Bone marrow aspirate smear; brightfield microscopy, 40× oil immersion; Pappenheim-stained
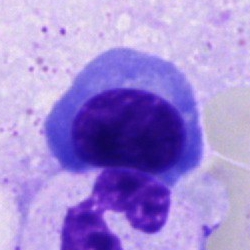 Q: What is shown here?
A: This is a nucleated red cell.